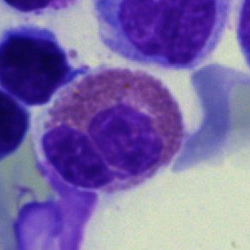

Single-cell crop from a bone marrow smear: eosinophilic granulocyte.